Bone marrow smear — 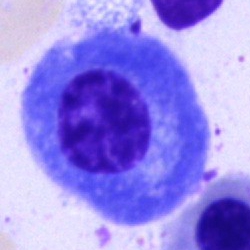
Plasmacyte.